Bone marrow aspirate smear — 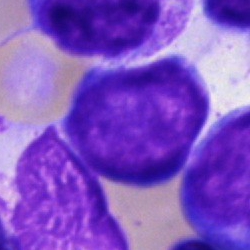

Morphology consistent with a blast.